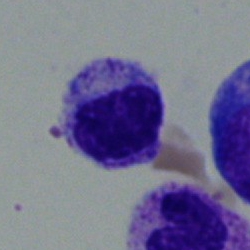

Morphology → lymphocyte.